Single-cell crop. Bone marrow aspirate smear — 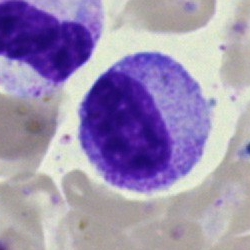 Specimen: bone marrow aspirate smear.
Classification: myelocyte.